Bone marrow aspirate smear; 250 by 250 pixels; May-Grünwald-Giemsa stain
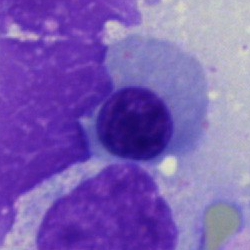

Cell type: erythroblast.